Pappenheim-stained · bone marrow smear
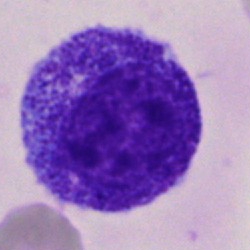 Showing a promyelocyte.